MGG-stained; bone marrow aspirate smear; cropped around one cell.
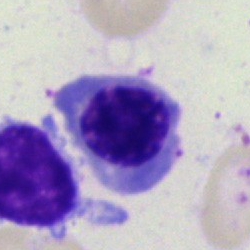 Showing a nucleated red cell.